Cell of interest centered in the field · image size 250×250 · bone marrow smear — 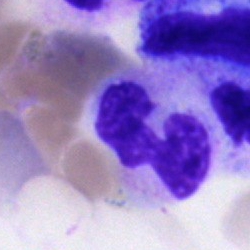
Morphology — segmented neutrophil.